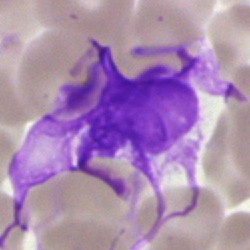

Showing an artefact.